Bone marrow smear
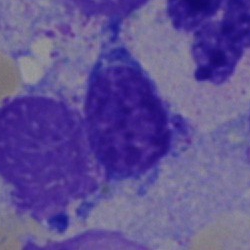
The cell shown is a lymphocyte.